Bone marrow smear · MGG-stained:
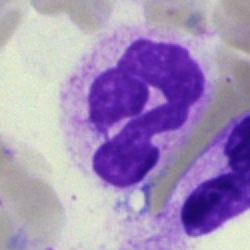
Q: What is the morphological classification of this cell?
A: It is a polymorphonuclear neutrophil.